Pappenheim-stained · bone marrow smear
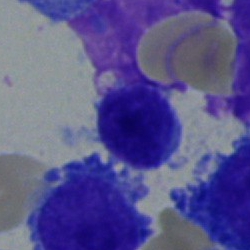Q: Identify the cell.
A: Lymphocyte.